Pappenheim-stained. Cell of interest centered in the field. Bone marrow aspirate smear: 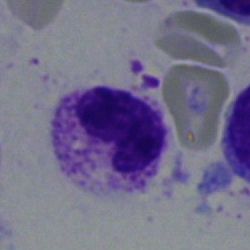

Specimen: bone marrow smear.
Classification: neutrophil (band).
Lineage: myeloid.